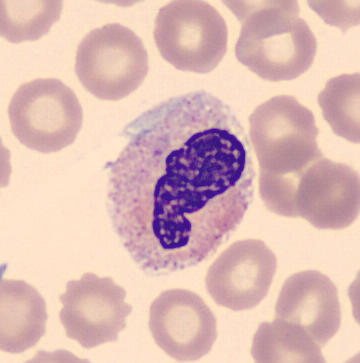 A polymorphonuclear neutrophil. Peripheral blood smear · automated cell imaging (CellaVision DM96) · cell of interest centered in the field.